Field centered on one cell; bone marrow aspirate smear.
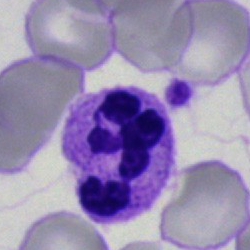 This is a neutrophil (segmented).